Bone marrow smear: 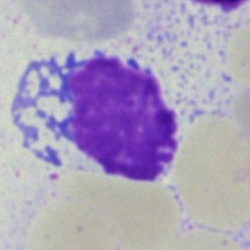 Impression — artefact.